Bone marrow aspirate smear:
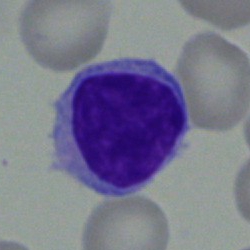

Classification: lymphocyte.